Image size 250×250 · May-Grünwald-Giemsa stain · bone marrow smear.
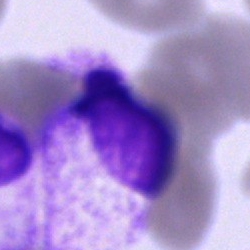 Cell type — unidentifiable cell.